Peripheral blood film.
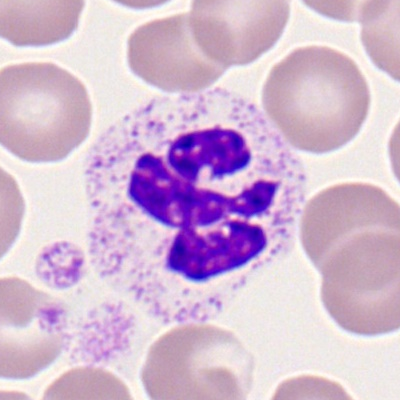 Q: Identify the cell.
A: Neutrophil (segmented).